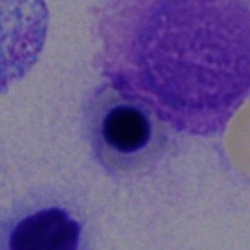Q: What cell is this?
A: This is an erythroblast.